Bone marrow aspirate smear:
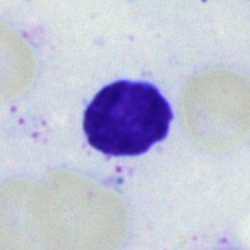

Morphology → lymphocyte.